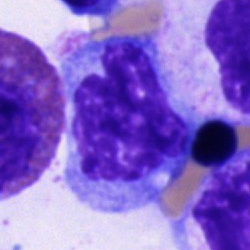

A monocyte.